Bone marrow aspirate smear.
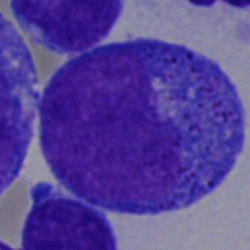 Promyelocyte.